Brightfield microscopy, 40× oil immersion. Bone marrow aspirate smear.
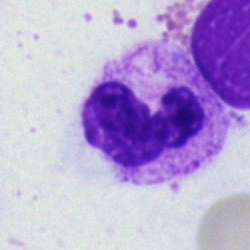
Specimen: bone marrow aspirate smear.
Cell: neutrophil (segmented).
Lineage: myeloid.